Bone marrow smear:
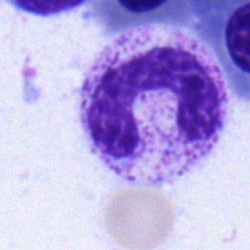 Q: What cell is this?
A: It is a neutrophil (band).